Bone marrow smear — 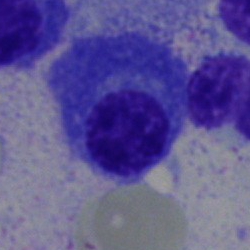Showing a plasma cell.